Bone marrow smear. MGG-stained. Image size 250×250
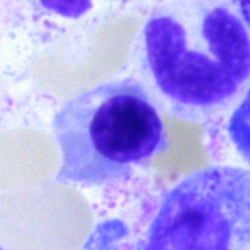

Q: What is shown here?
A: It is an erythroblast.